Bone marrow aspirate smear: 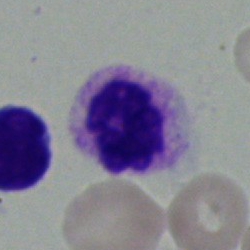This is a neutrophil (segmented).